Brightfield microscopy, 40× oil immersion · bone marrow smear: 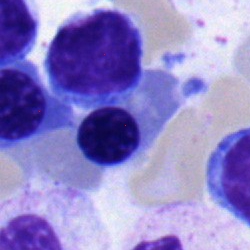

Showing a normoblast.